Bone marrow smear:
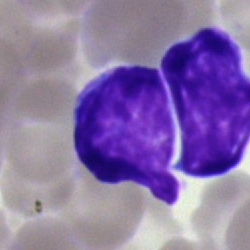Morphology → lymphocyte.